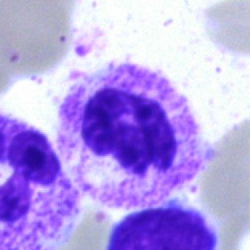
Morphology consistent with a polymorphonuclear neutrophil.